Bone marrow smear.
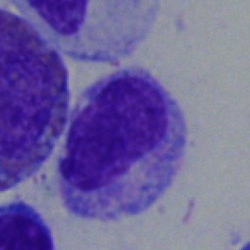Q: What type of cell is this?
A: Myelocyte.